Bone marrow smear: 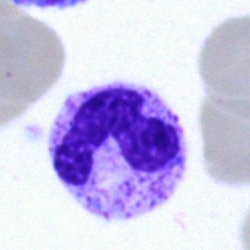Showing a neutrophil (segmented).